Bone marrow aspirate smear:
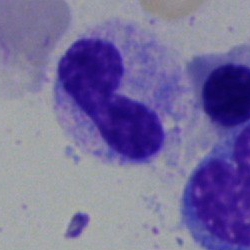

Impression — band-form neutrophil.